Bone marrow aspirate smear; image size 250×250.
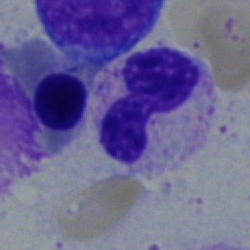

The cell shown is a band neutrophil.